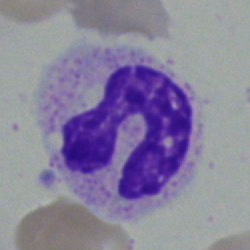

Cell at the center identified as a band-form neutrophil.